Bone marrow aspirate smear.
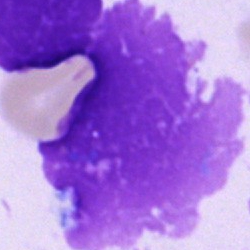 Q: What is shown here?
A: This is an artefact.